Image size 250×250; bone marrow smear:
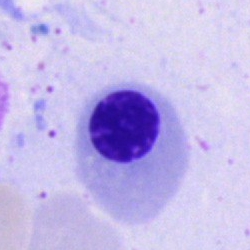The cell is nucleated red cell.